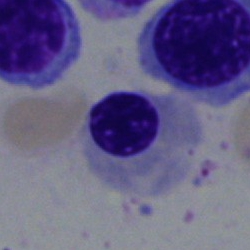Single-cell crop from a bone marrow smear: nucleated red cell.